Bone marrow smear — 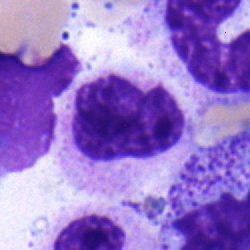Classification: band neutrophil.